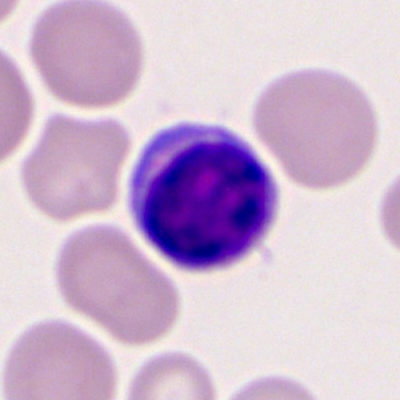
A lymphocyte on a peripheral blood smear.